Bone marrow aspirate smear; May-Grünwald-Giemsa/Pappenheim stain.
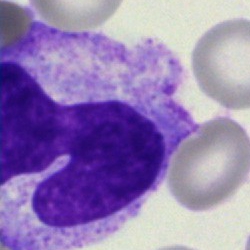 The morphological class is monocyte.